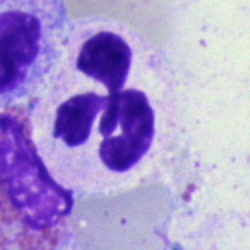 The cell is segmented neutrophil.